250 by 250 pixels · MGG-stained · bone marrow aspirate smear — 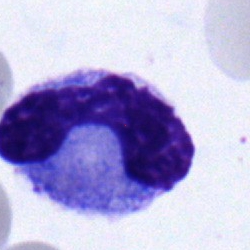Classification = monocyte.